Brightfield, 40× oil-immersion objective · bone marrow smear · 250 by 250 pixels
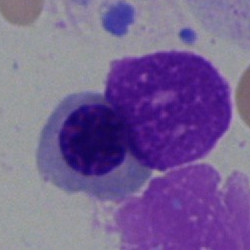 Q: What is shown here?
A: This is a nucleated red cell.